Cropped around one cell. Bone marrow smear: 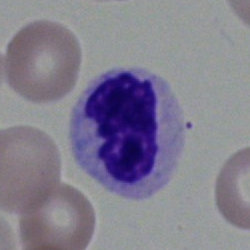

This is a polymorphonuclear neutrophil.